May-Grünwald-Giemsa/Pappenheim stain. Bone marrow aspirate smear.
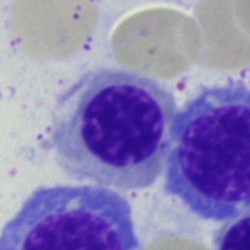

Specimen: bone marrow smear.
Cell type: nucleated red cell.